Bone marrow aspirate smear. May-Grünwald-Giemsa stain:
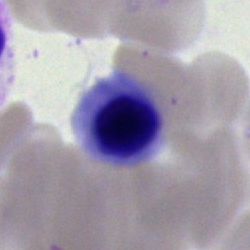 This is an erythroblast.